Cropped around one cell · bone marrow aspirate smear: 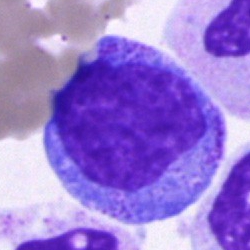 Promyelocyte.